MGG-stained. Bone marrow aspirate smear: 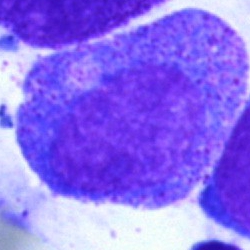 Q: Identify the cell.
A: Promyelocyte.